Pappenheim-stained; bone marrow aspirate smear: 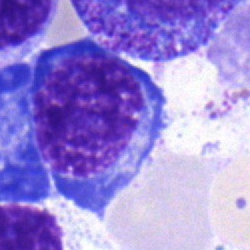
Specimen: bone marrow smear.
Classification: nucleated red cell.
Lineage: erythroid.